Bone marrow aspirate smear · single-cell crop: 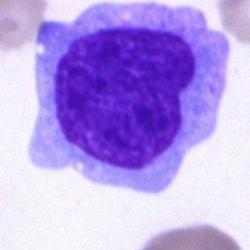

Morphological class = monocyte.